Bone marrow aspirate smear.
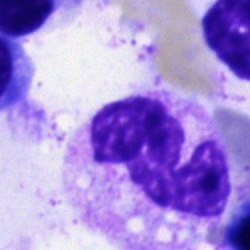
Specimen: bone marrow aspirate smear.
Classification: artifact.